Brightfield microscopy, 40× oil immersion; bone marrow smear — 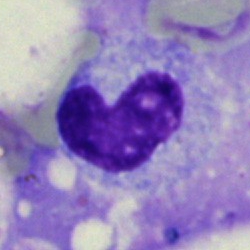 {"cell_type": "neutrophil (band)"}